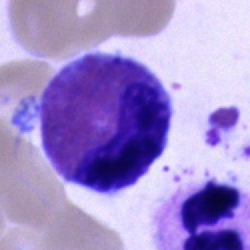
Showing an eosinophilic granulocyte.